Cropped around one cell; 40× objective, oil immersion; bone marrow aspirate smear:
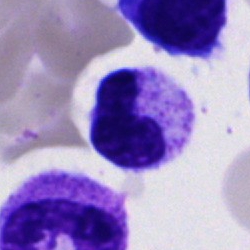 Specimen: bone marrow smear.
Cell: neutrophil (segmented).
Lineage: myeloid.